Brightfield microscopy, 40× oil immersion · bone marrow aspirate smear:
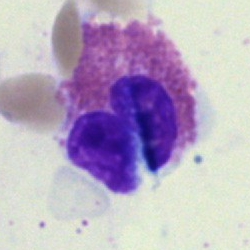
Q: Which cell type is shown here?
A: This is an eosinophilic granulocyte.